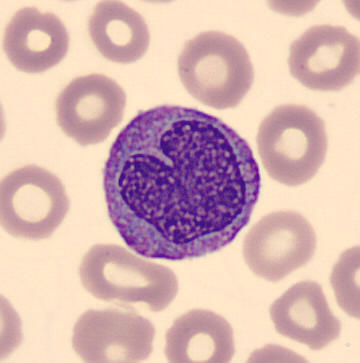Cell type: monocyte. Image: Peripheral blood smear. MGG-stained. Image size 360×363.